Bone marrow aspirate smear — 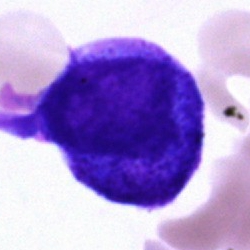Q: What is the morphological classification of this cell?
A: This is a blast.